Bone marrow aspirate smear. May-Grünwald-Giemsa stain.
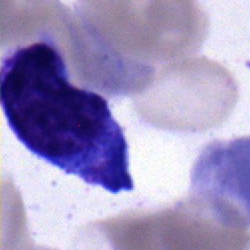

{"cell_type": "monocyte"}